Bone marrow aspirate smear
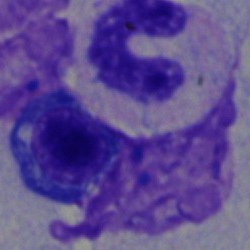
Cell — band-form neutrophil.